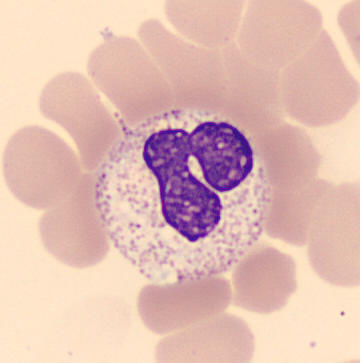Preparation: Peripheral blood film.

This is a neutrophil (segmented).